Peripheral blood film:
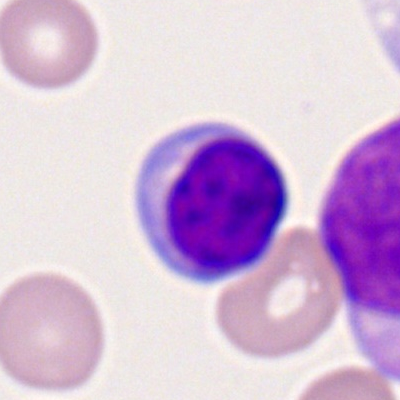
Specimen: peripheral blood smear.
Cell: lymphocyte.
Lineage: lymphoid.